100× oil immersion, 14.14 px/µm. Peripheral blood smear. Cell of interest centered in the field.
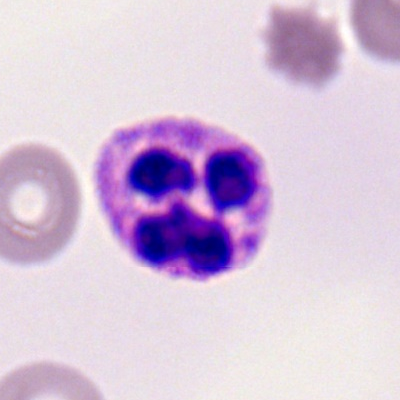

Morphology — segmented neutrophil.